Bone marrow smear · 250×250 px: 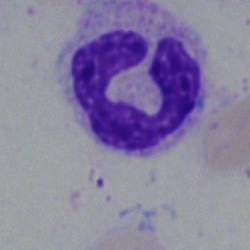 Cell at the center identified as a neutrophil (band).